Bone marrow aspirate smear. Cropped around one cell:
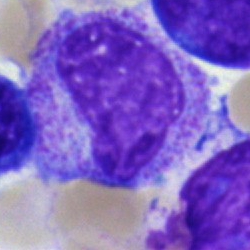
This is a myelocyte.